Brightfield, 40× oil-immersion objective; bone marrow aspirate smear; single-cell crop — 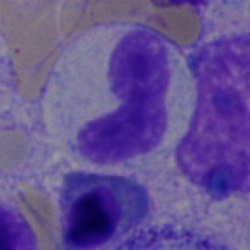

Specimen: bone marrow smear.
Classification: band-form neutrophil.
Lineage: myeloid.